Bone marrow aspirate smear — 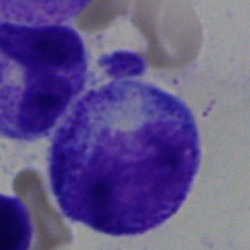A myelocyte.